Cell of interest centered in the field. 250×250 px. Bone marrow smear.
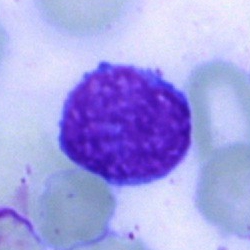Morphology → lymphocyte.